Bone marrow aspirate smear:
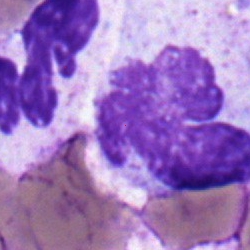Q: Identify the cell.
A: Neutrophil (band).